Bone marrow aspirate smear: 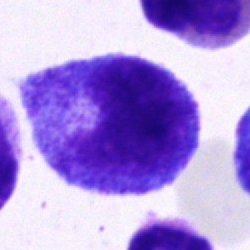

{"cell_type": "promyelocyte"}